Bone marrow smear · 250 by 250 pixels
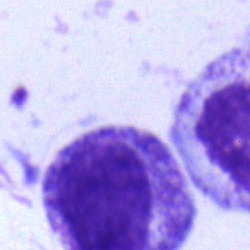Specimen: bone marrow aspirate smear.
Cell: myelocyte.